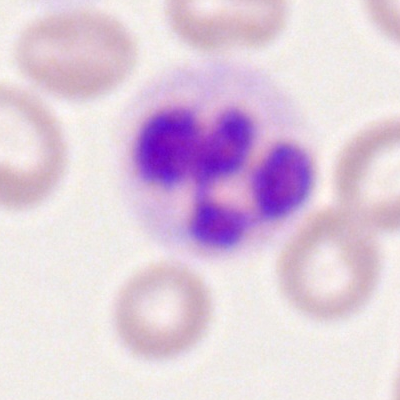
Single-cell crop from a peripheral blood smear: segmented neutrophil.